40× oil immersion · cropped around one cell · bone marrow smear
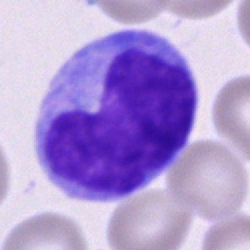Classification: monocyte.